Bone marrow aspirate smear
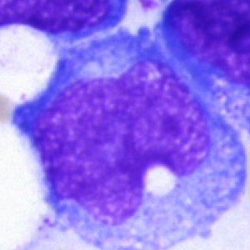 Cell — blast.